Bone marrow smear:
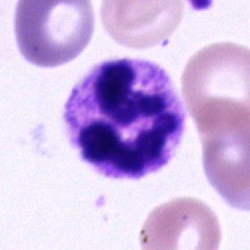

Cell type: segmented neutrophil.